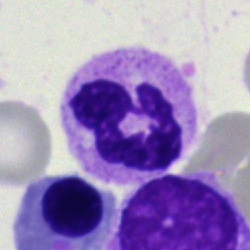
Specimen: bone marrow smear.
Morphological class: polymorphonuclear neutrophil.
Lineage: myeloid.